Bone marrow aspirate smear; 250 by 250 pixels.
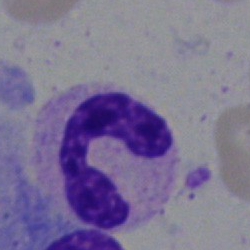

The cell shown is a segmented neutrophil.